250×250 px · bone marrow smear: 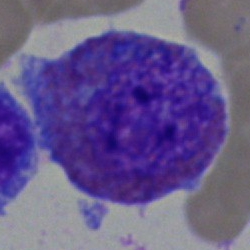
Impression — eosinophilic granulocyte.